Bone marrow smear:
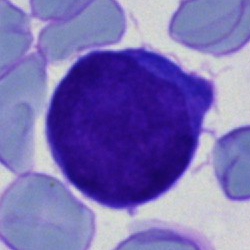

Q: What is shown here?
A: This is a blast cell.